250×250 · bone marrow aspirate smear:
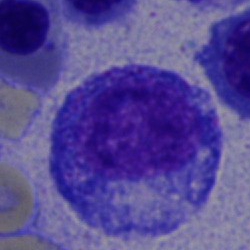
Cell at the center identified as a progranulocyte.